Bone marrow smear. Single-cell crop. Brightfield microscopy, 40× oil immersion:
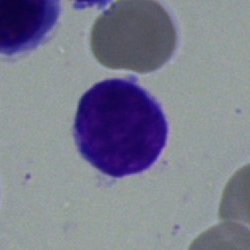
A lymphocyte.